Bone marrow smear · 250×250 px:
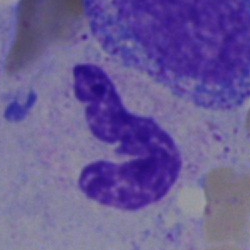

Cell — polymorphonuclear neutrophil.